Bone marrow aspirate smear; May-Grünwald-Giemsa stain: 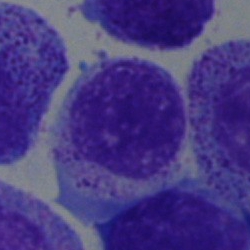 Q: What is shown here?
A: Myelocyte.